Bone marrow aspirate smear — 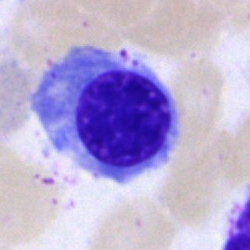An erythroblast.